Single-cell crop. May-Grünwald-Giemsa/Pappenheim stain. Bone marrow smear:
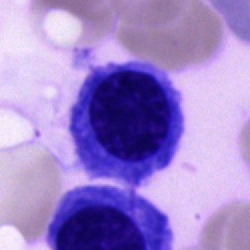Cell type — monocyte.